Bone marrow smear. 250×250. 40× objective, oil immersion
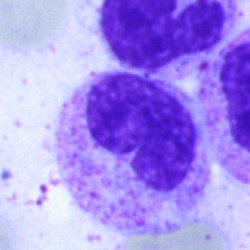Cell at the center identified as a band neutrophil.